Bone marrow smear
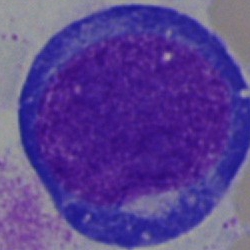
Q: What cell is this?
A: This is a proerythroblast.